Bone marrow smear:
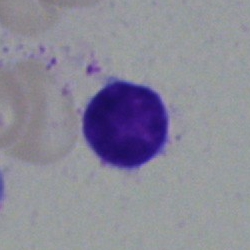Specimen: bone marrow aspirate smear.
Cell type: lymphocyte.
Lineage: lymphoid.